Bone marrow aspirate smear; cell of interest centered in the field; image size 250×250 — 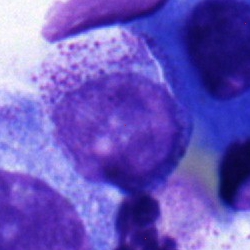 Specimen: bone marrow aspirate smear.
Cell: myelocyte.